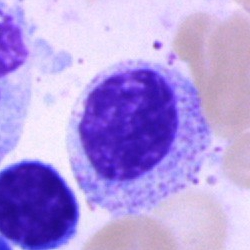
Q: Identify the cell.
A: It is a myelocyte.